Bone marrow smear — 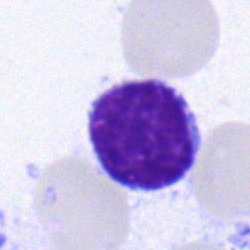

Q: What is shown here?
A: It is a lymphocyte.